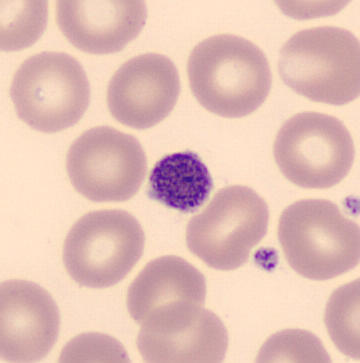

Acquisition: Peripheral blood film.

A platelet (thrombocyte).